Bone marrow aspirate smear · May-Grünwald-Giemsa stain
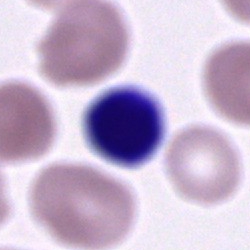

Morphological class: unidentifiable cell.